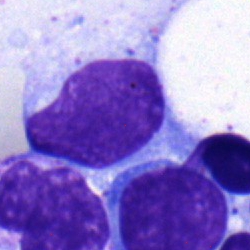

Bone marrow smear showing a lymphocyte.